Bone marrow aspirate smear — 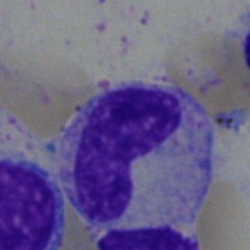

Classification — metamyelocyte.